Bone marrow smear
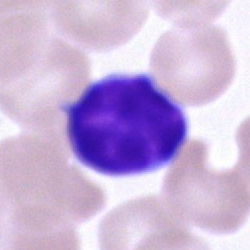

Specimen: bone marrow aspirate smear.
Classification: lymphocyte.
Lineage: lymphoid.